Bone marrow aspirate smear — 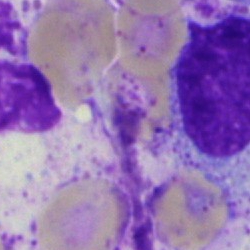Cell type: artefact.